Field centered on one cell; bone marrow smear.
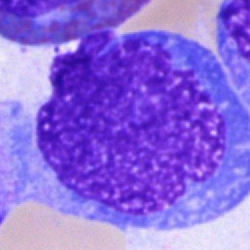Classification = blast cell.